CellaVision DM96 digital cell image. Peripheral blood smear — 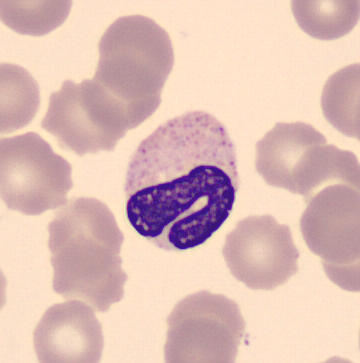Q: What is the morphological classification of this cell?
A: A band-form neutrophil.